MGG-stained · bone marrow smear: 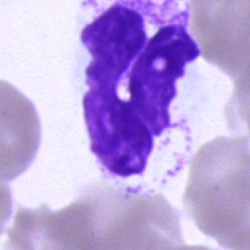Morphology — segmented neutrophil.